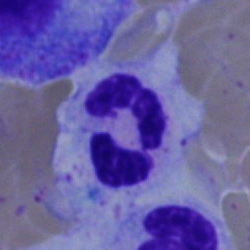

Impression → segmented neutrophil.